Bone marrow aspirate smear:
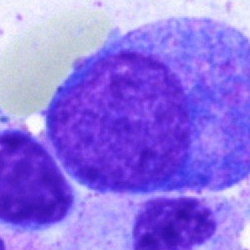

Morphology consistent with a progranulocyte.